360×363 · peripheral blood smear — 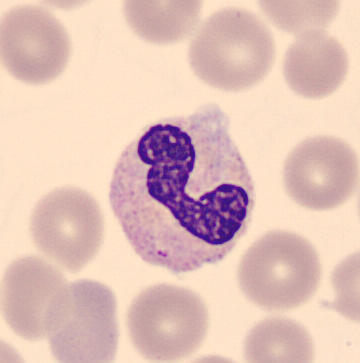 Showing a stab cell.